May-Grünwald-Giemsa stain. Brightfield microscopy, 40× oil immersion. Bone marrow aspirate smear: 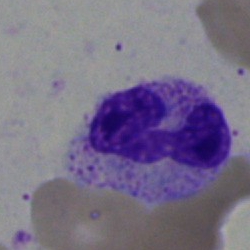

Cell — polymorphonuclear neutrophil.